Bone marrow aspirate smear.
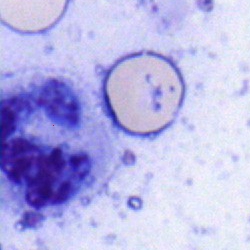
Showing a segmented neutrophil.